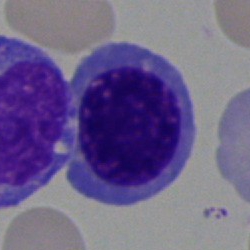 The cell type is normoblast.